Cell of interest centered in the field · bone marrow smear — 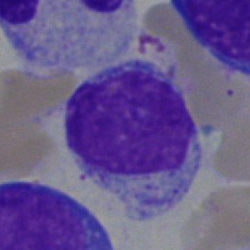

Lymphocyte.